Bone marrow smear
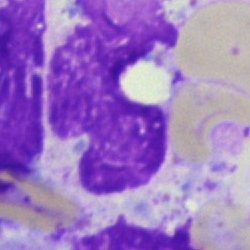

{"cell_type": "artifact"}